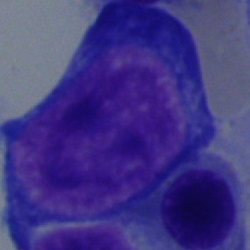Bone marrow aspirate smear, cell at the center — pronormoblast.